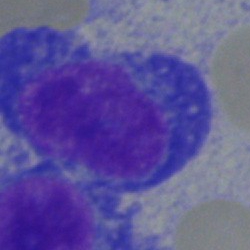 Showing a plasmacyte.